Field centered on one cell · bone marrow smear · brightfield microscopy, 40× oil immersion — 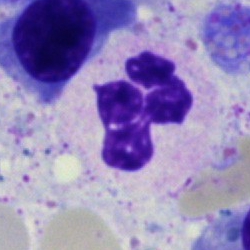This is a polymorphonuclear neutrophil.